Bone marrow smear
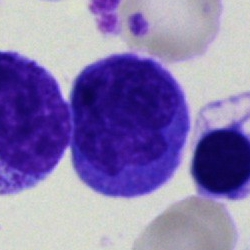Q: What is shown here?
A: This is a monocyte.